Bone marrow smear; 40× oil immersion
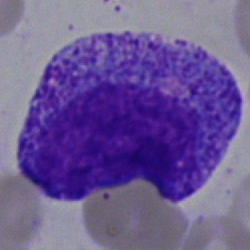Showing a promyelocyte.